Bone marrow smear: 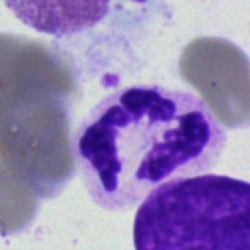
Cell: polymorphonuclear neutrophil.